Bone marrow smear.
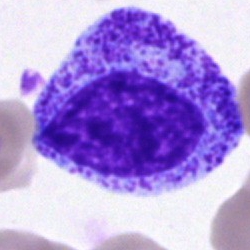Cell type: myelocyte.